Field centered on one cell. Peripheral blood smear: 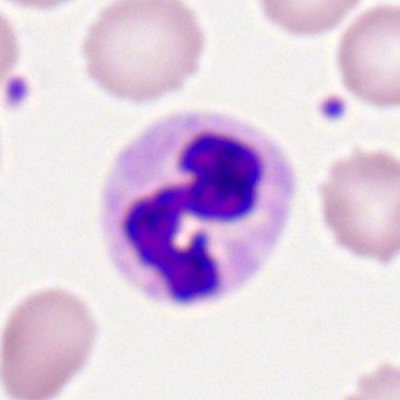Cell: neutrophil (segmented).